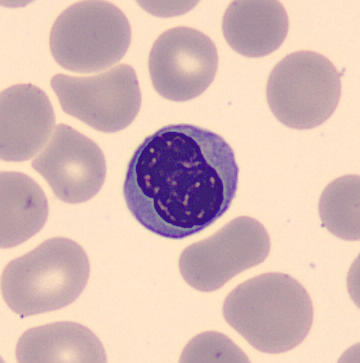 Peripheral blood smear. The morphological class is nucleated red blood cell.